Bone marrow smear. 250×250 px — 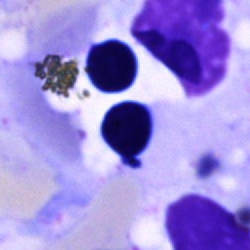

This is an artifact.